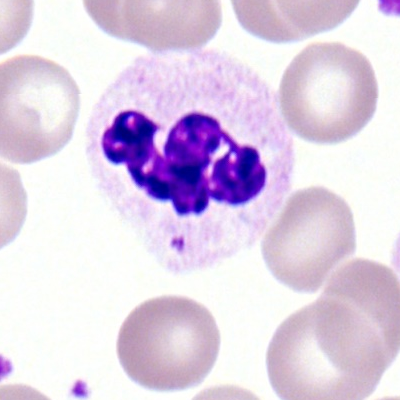

Q: What type of cell is this?
A: This is a segmented neutrophil.